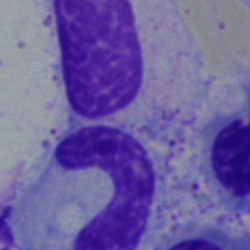 Q: What is shown here?
A: Artefact.